Bone marrow aspirate smear.
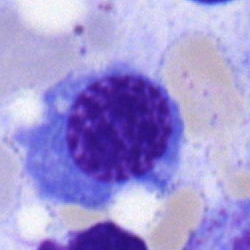
Q: What is shown here?
A: This is an erythroblast.